Bone marrow smear:
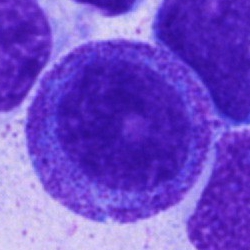
This is a promyelocyte.